Bone marrow aspirate smear — 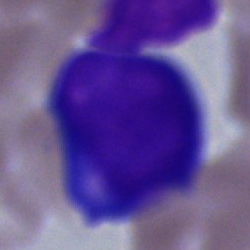 Artefact.